Bone marrow aspirate smear · 250×250.
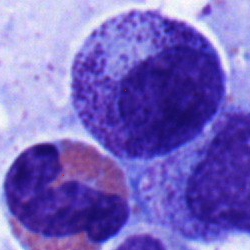
This is a myelocyte.